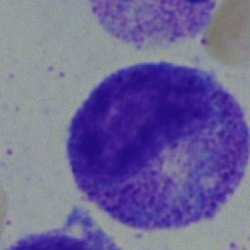Q: What type of cell is this?
A: This is a myelocyte.